Bone marrow aspirate smear:
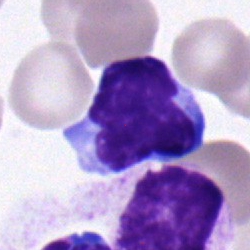Morphology consistent with a lymphocyte.